Bone marrow aspirate smear. 250×250 — 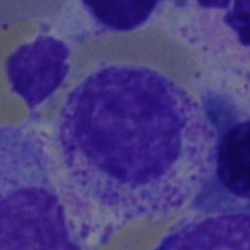 Q: What cell is this?
A: Myelocyte.